Bone marrow smear.
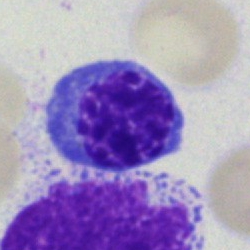

Specimen: bone marrow aspirate smear.
Cell type: nucleated red cell.
Lineage: erythroid.